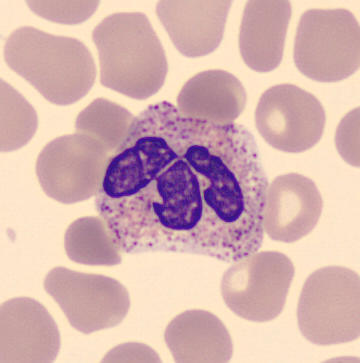Cell: segmented neutrophil.

Peripheral blood film; cell of interest centered in the field.